Bone marrow aspirate smear
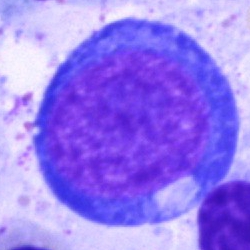This is a pronormoblast.